250×250 px; bone marrow aspirate smear:
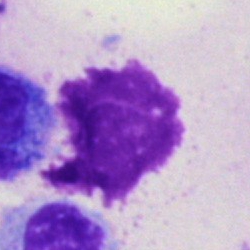

Q: What is shown here?
A: Artefact.